250×250 px; field centered on one cell; bone marrow smear
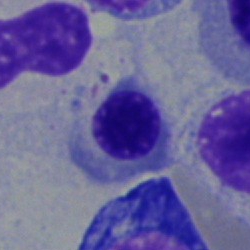

Classification — nucleated red blood cell.